Bone marrow aspirate smear · 250 by 250 pixels: 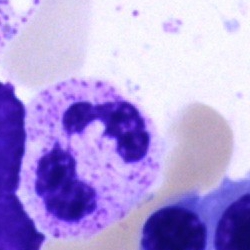 Morphology consistent with a neutrophil (segmented).